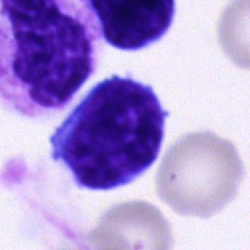
The classification is lymphocyte.